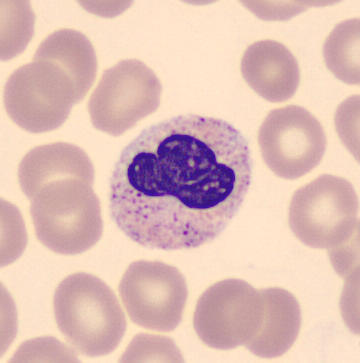
Morphological class = stab cell.
Peripheral blood film.